Bone marrow smear — 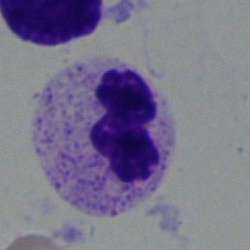 The cell is neutrophil (segmented).